Peripheral blood smear · single-cell crop
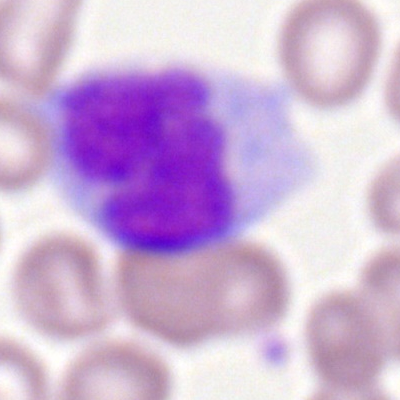 {"cell_type": "monocyte", "lineage": "myeloid"}